40× objective, oil immersion. May-Grünwald-Giemsa/Pappenheim stain. Bone marrow smear:
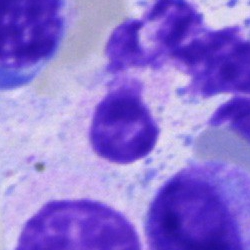Q: What is shown here?
A: This is an artefact.